Bone marrow aspirate smear: 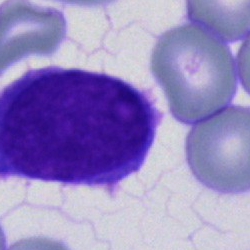
The cell shown is a blast.